Bone marrow smear
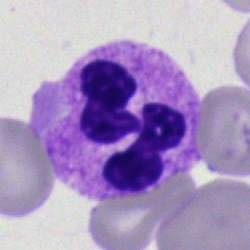
{"cell_type": "polymorphonuclear neutrophil", "lineage": "myeloid"}